Bone marrow aspirate smear; May-Grünwald-Giemsa/Pappenheim stain.
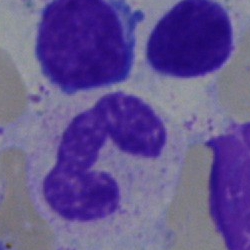
Cell: neutrophil (segmented).